Bone marrow smear; 250×250.
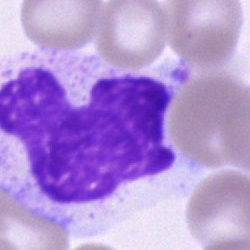
Morphology → artifact.